Bone marrow smear.
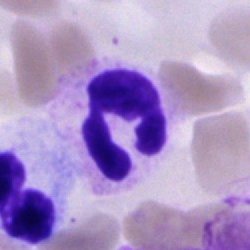

{"cell_type": "polymorphonuclear neutrophil", "lineage": "myeloid"}